Peripheral blood film — 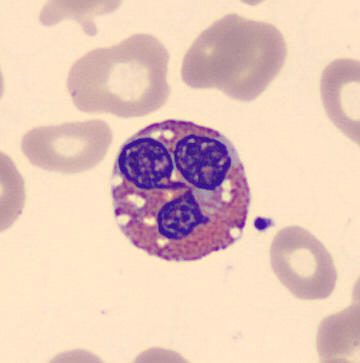Q: What cell is this?
A: This is an eosinophil.